Bone marrow smear. Cropped around one cell:
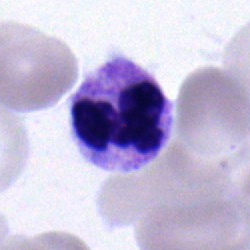
Morphology → neutrophil (segmented).